Bone marrow smear
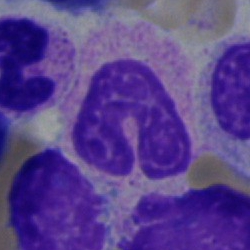The cell is stab cell.